Bone marrow aspirate smear:
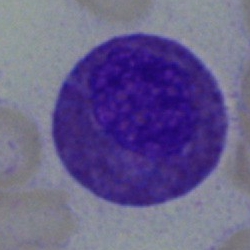
Specimen: bone marrow aspirate smear.
Cell: eosinophilic granulocyte.
Lineage: myeloid.